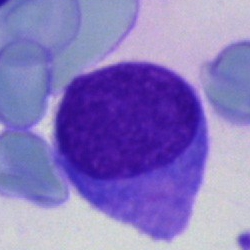The morphological class is blast cell.